May-Grünwald-Giemsa stain. Bone marrow aspirate smear: 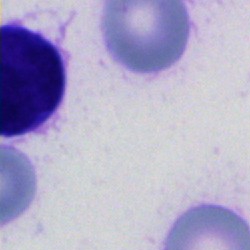This is an other cell.